250×250 px. Bone marrow smear:
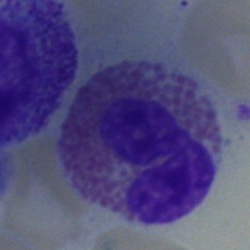Showing an eosinophilic granulocyte.